May-Grünwald-Giemsa stain; bone marrow aspirate smear; brightfield microscopy, 40× oil immersion.
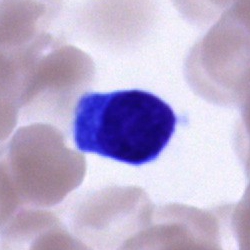

Specimen: bone marrow smear.
Morphological class: lymphocyte.